Bone marrow aspirate smear
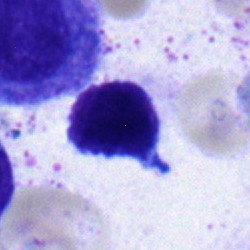{"cell_type": "lymphocyte", "lineage": "lymphoid"}